Bone marrow smear
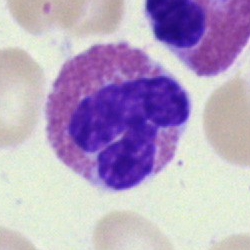
Morphological class: eosinophilic granulocyte.